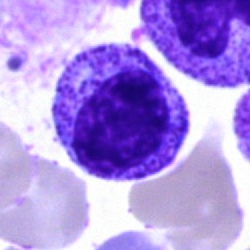The cell shown is a myelocyte.